Bone marrow aspirate smear
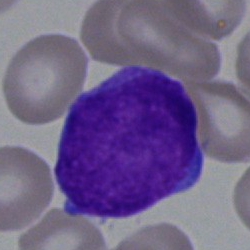Specimen: bone marrow smear.
Cell: blast cell.